Field centered on one cell; bone marrow aspirate smear: 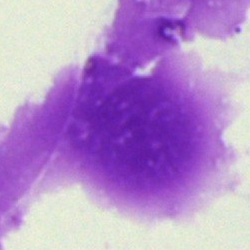

{"cell_type": "artifact"}